Single-cell crop; 40× oil immersion; bone marrow smear.
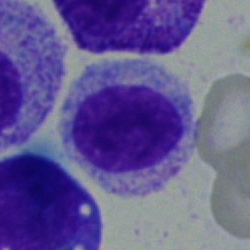Q: What is shown here?
A: Myelocyte.